Brightfield, 40× oil-immersion objective. Bone marrow smear:
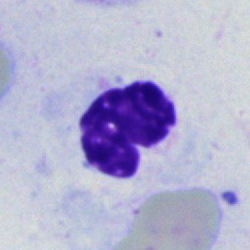 Showing an artifact.